Bone marrow aspirate smear.
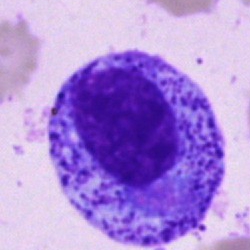Q: What cell is this?
A: This is a progranulocyte.